Bone marrow smear:
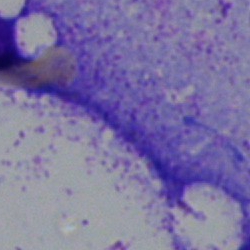

Cell: artefact.